Bone marrow aspirate smear: 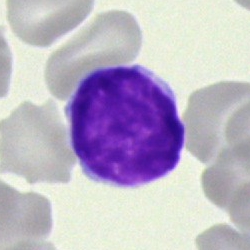

Impression — lymphocyte.